Bone marrow smear — 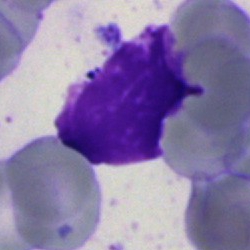 {"cell_type": "artifact"}